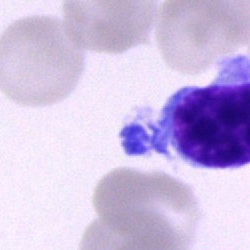Q: Identify the cell.
A: This is a lymphocyte.